Bone marrow aspirate smear · brightfield microscopy, 40× oil immersion.
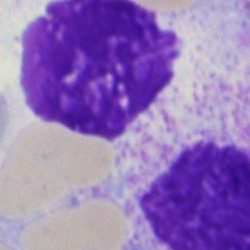Specimen: bone marrow smear.
Classification: artifact.